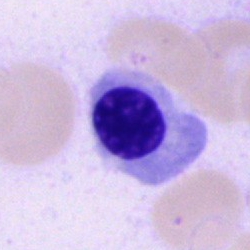

Q: What cell is this?
A: Nucleated red cell.